Bone marrow aspirate smear
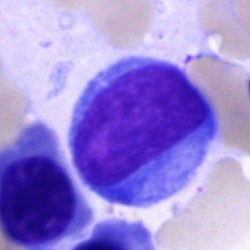 Morphological class — blast cell.